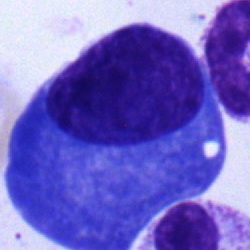Plasma cell.